Brightfield microscopy, 40× oil immersion. Bone marrow smear.
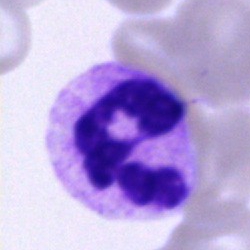 A polymorphonuclear neutrophil.